Bone marrow smear.
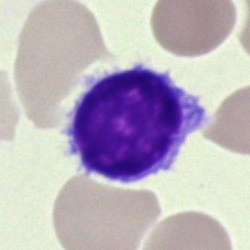

Cell — lymphocyte.